250×250; bone marrow aspirate smear:
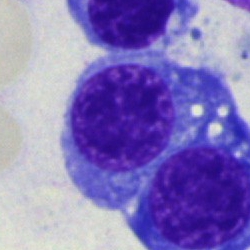 Morphological class: nucleated red blood cell.